Bone marrow aspirate smear · 250 by 250 pixels: 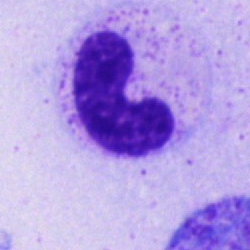 Q: What type of cell is this?
A: It is a band-form neutrophil.